Field centered on one cell. Bone marrow aspirate smear. Brightfield, 40× oil-immersion objective — 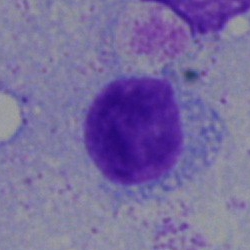
Specimen: bone marrow smear.
Morphological class: lymphocyte.
Lineage: lymphoid.